Bone marrow smear:
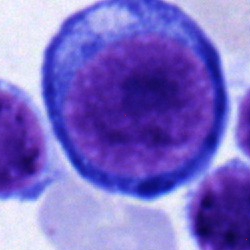
Specimen: bone marrow smear.
Morphological class: pronormoblast.
Lineage: erythroid.